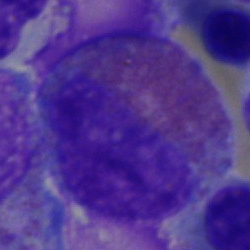
Classification = eosinophilic granulocyte.